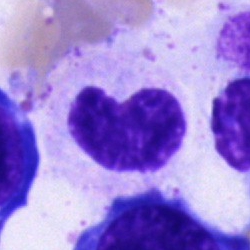Morphology consistent with an unidentifiable cell.